Bone marrow aspirate smear — 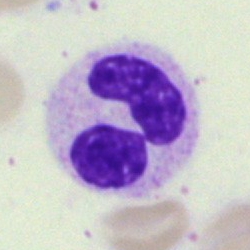 Showing a segmented neutrophil.